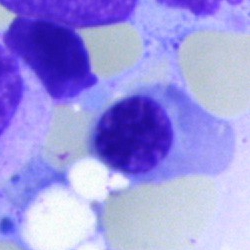 Morphology — normoblast.